Bone marrow aspirate smear · 250 by 250 pixels: 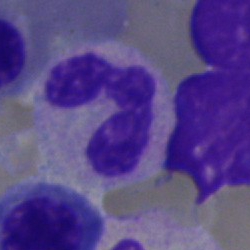Showing a neutrophil (segmented).